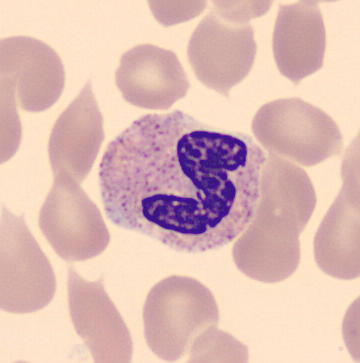

Specimen: peripheral blood smear.
Morphological class: polymorphonuclear neutrophil.
Lineage: myeloid.